Peripheral blood film · single-cell crop — 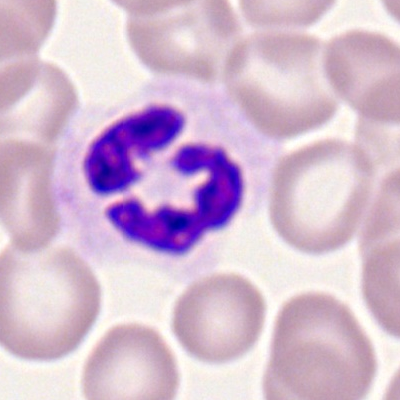 Morphology consistent with a polymorphonuclear neutrophil.